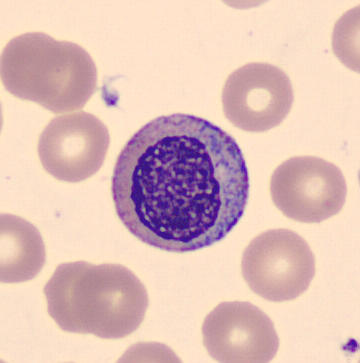 Preparation: Peripheral blood film.

Morphology → myelocyte.